Bone marrow aspirate smear
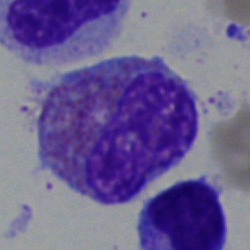Specimen: bone marrow smear.
Morphological class: eosinophilic granulocyte.
Lineage: myeloid.